Image size 250×250. 40× objective, oil immersion. Bone marrow aspirate smear — 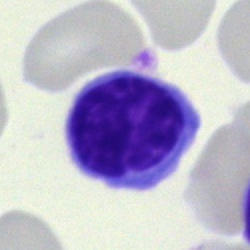 Morphology — lymphocyte.